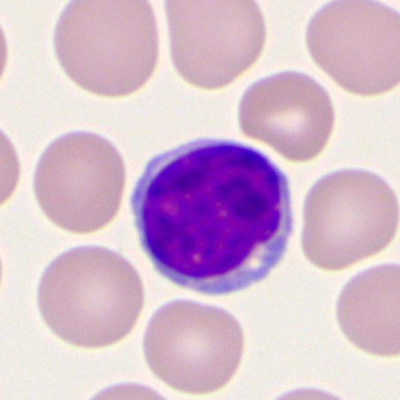
Cell type = lymphocyte.